Peripheral blood film
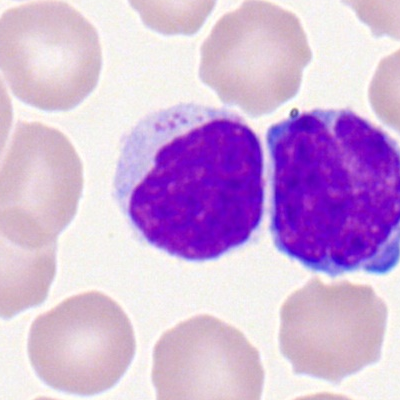 Specimen: peripheral blood smear.
Classification: typical lymphocyte.
Lineage: lymphoid.